Cropped around one cell. Bone marrow smear.
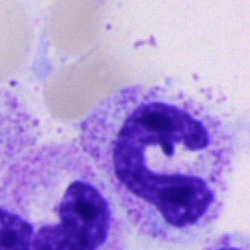 Cell at the center identified as a neutrophil (band).